250×250 px · bone marrow aspirate smear — 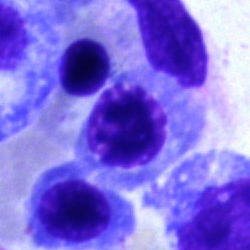Morphology consistent with a nucleated red blood cell.